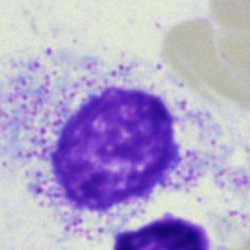A myelocyte on a bone marrow smear.